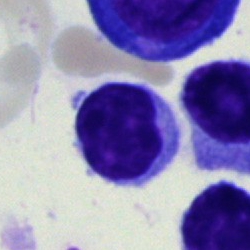
Q: What is shown here?
A: It is a lymphocyte.